Bone marrow smear — 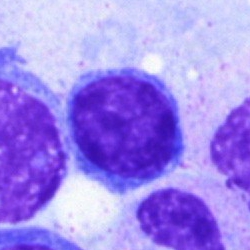
Q: Which cell type is shown here?
A: Lymphocyte.